Bone marrow aspirate smear
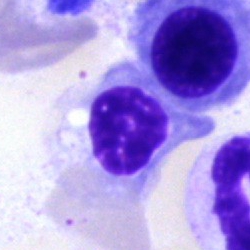 Specimen: bone marrow aspirate smear.
Cell: erythroblast.